Bone marrow aspirate smear: 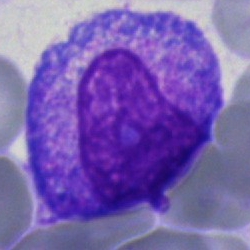
Q: What is the morphological classification of this cell?
A: This is a promyelocyte.